Peripheral blood film. Romanowsky-stained — 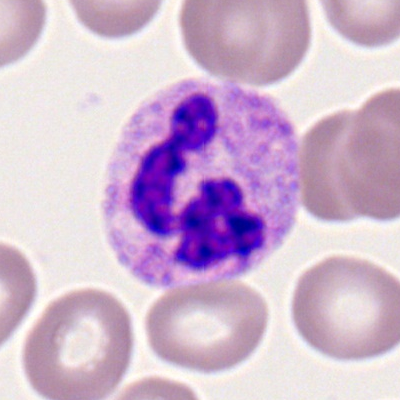 The cell shown is a polymorphonuclear neutrophil.